Field centered on one cell; bone marrow smear; 250×250.
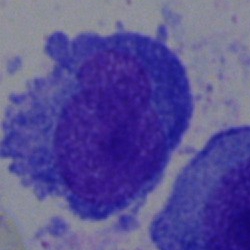

Cell = plasma cell.